Bone marrow smear. Image size 250×250
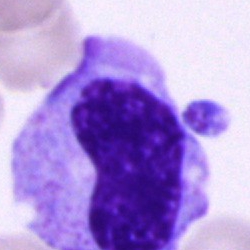

Morphology → progranulocyte.